40× objective, oil immersion. 250×250 px. Bone marrow smear
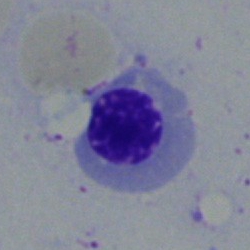Nucleated red cell.